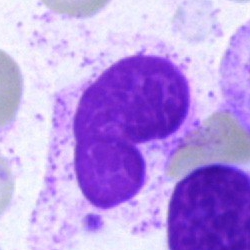The cell shown is an artefact.